250×250 · bone marrow smear
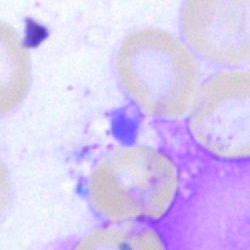
Morphology consistent with an artifact.